Peripheral blood smear — 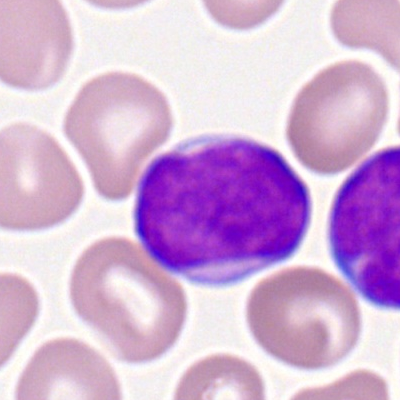

The cell shown is a myeloblast.